Peripheral blood smear
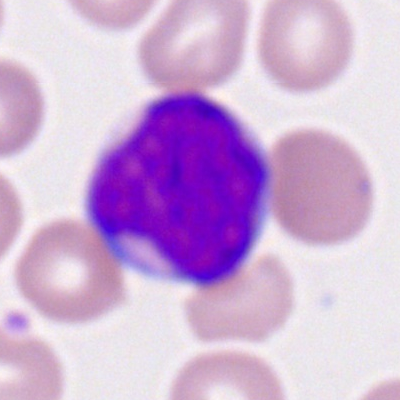
A myeloid blast.